Peripheral blood film; image size 400×400.
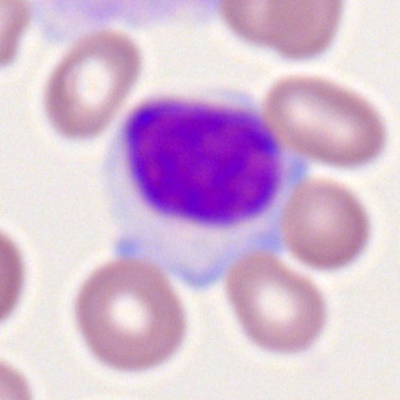

Classification — lymphocyte.